Bone marrow aspirate smear. May-Grünwald-Giemsa stain:
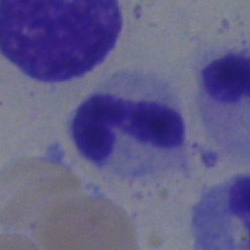
Morphology consistent with a polymorphonuclear neutrophil.